Bone marrow aspirate smear
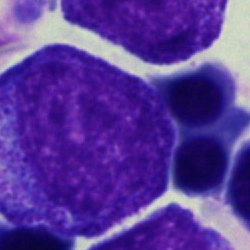

The classification is progranulocyte.